Bone marrow smear.
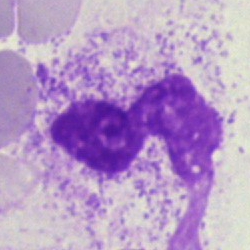
Classification — segmented neutrophil.